Bone marrow smear:
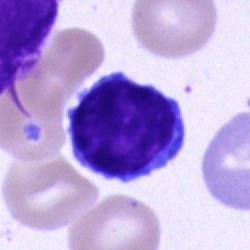Specimen: bone marrow smear.
Cell type: lymphocyte.
Lineage: lymphoid.